Bone marrow smear:
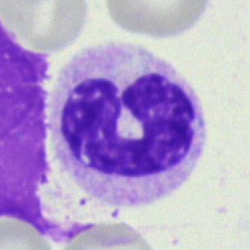
Band-form neutrophil.